Bone marrow aspirate smear.
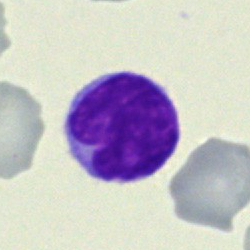
Cell at the center identified as a lymphocyte.